Bone marrow smear · 40× objective, oil immersion — 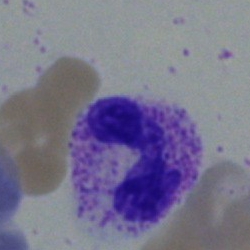 Cell = neutrophil (band).